Peripheral blood film: 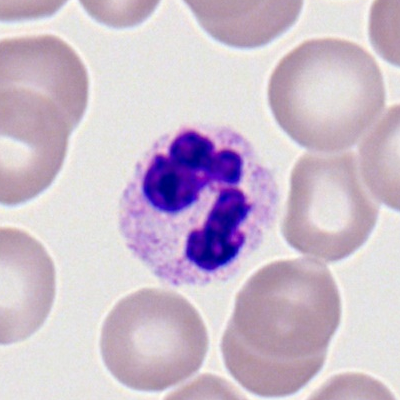

This is a segmented neutrophil.